250×250. Bone marrow smear: 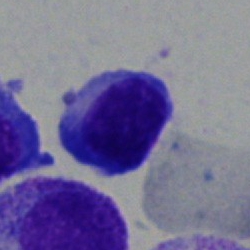 Classification = lymphocyte.